250×250 · bone marrow smear — 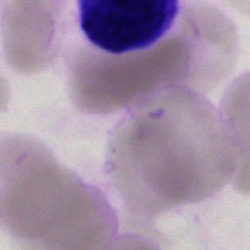
Cell at the center identified as a lymphocyte.